250×250 px; field centered on one cell; bone marrow aspirate smear
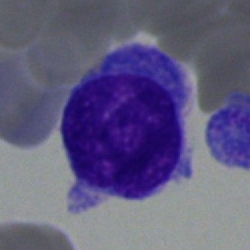 {"cell_type": "blast"}